Bone marrow smear · 250 by 250 pixels · 40× objective, oil immersion: 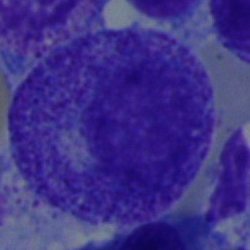 Q: What is the morphological classification of this cell?
A: It is a progranulocyte.